Bone marrow smear.
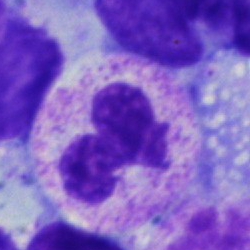This is a polymorphonuclear neutrophil.